Bone marrow aspirate smear
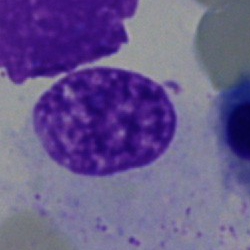 Morphology consistent with an artifact.